Bone marrow smear; 250×250: 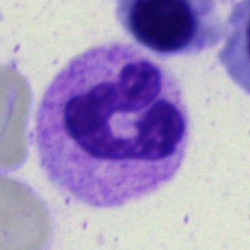 Morphological class — neutrophil (segmented).